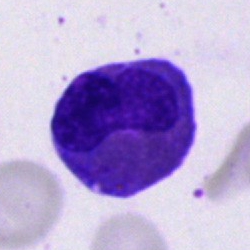 Single-cell crop from a bone marrow smear: eosinophil.